Bone marrow aspirate smear: 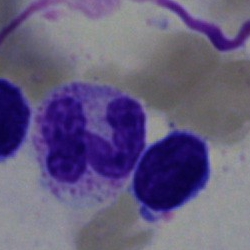Cell type = segmented neutrophil.